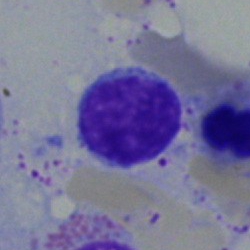
Q: What cell is this?
A: This is a lymphocyte.